Bone marrow aspirate smear; May-Grünwald-Giemsa/Pappenheim stain: 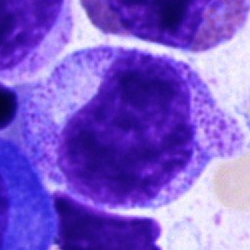

A myelocyte.